Bone marrow aspirate smear: 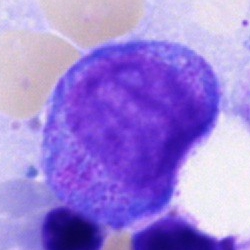Progranulocyte.